Bone marrow aspirate smear · 40× objective, oil immersion · cell of interest centered in the field.
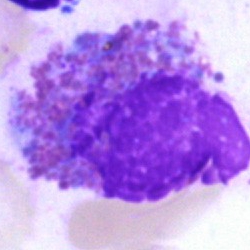 Specimen: bone marrow aspirate smear.
Cell type: artifact.